Bone marrow smear — 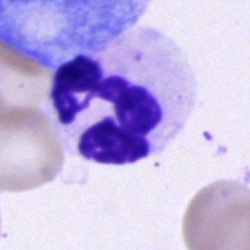
Morphology → polymorphonuclear neutrophil.